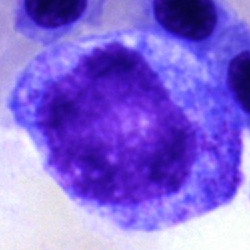
Cell type: promyelocyte.